Bone marrow smear
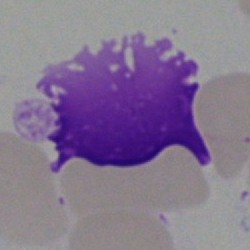

An artefact.